Bone marrow aspirate smear · 250 by 250 pixels
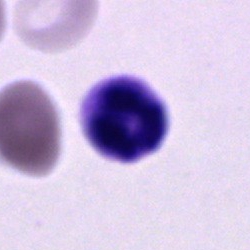

This is a segmented neutrophil.